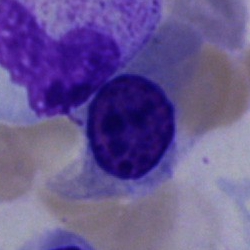 Specimen: bone marrow smear.
Classification: normoblast.
Lineage: erythroid.